Bone marrow aspirate smear.
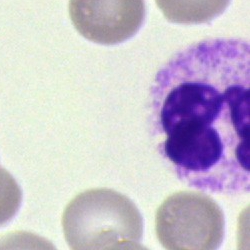
Morphology → segmented neutrophil.